Bone marrow aspirate smear · 250×250
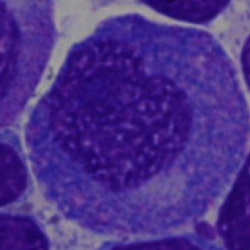Impression → promyelocyte.